Bone marrow aspirate smear — 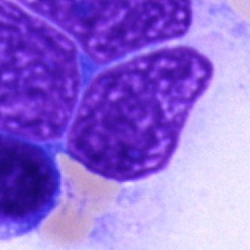Specimen: bone marrow smear.
Cell type: artifact.